May-Grünwald-Giemsa stain · bone marrow aspirate smear:
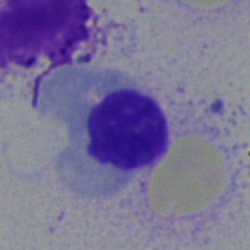
This is a normoblast.